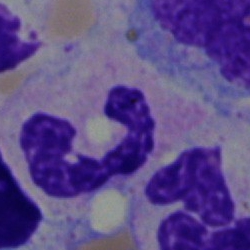
Impression → segmented neutrophil.